Peripheral blood smear: 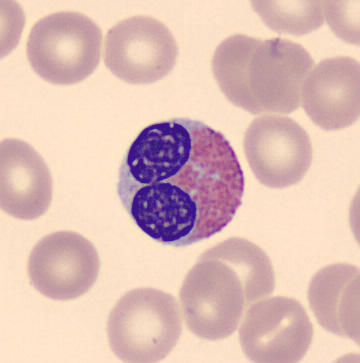Morphology consistent with an eosinophilic granulocyte.